Peripheral blood smear:
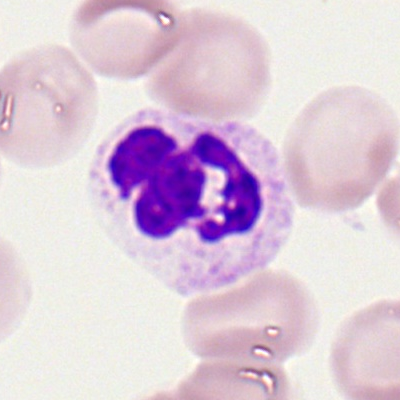Morphological class = segmented neutrophil.